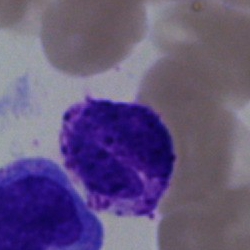Morphology → basophil.